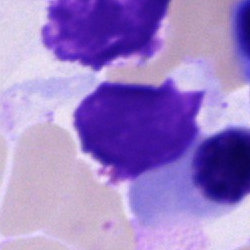 Morphology consistent with an artefact.